Bone marrow smear:
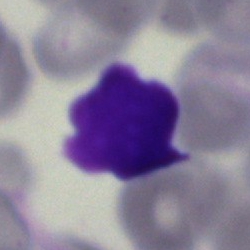 Artefact.